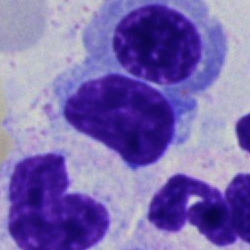Bone marrow aspirate smear, cell at the center — lymphocyte.